Bone marrow aspirate smear: 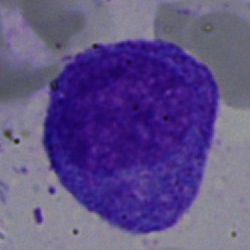

Morphology consistent with a progranulocyte.